Field centered on one cell. Brightfield, 40× oil-immersion objective. Bone marrow aspirate smear.
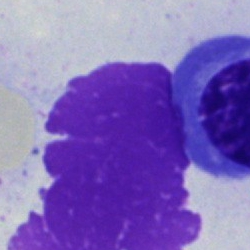Cell type — artifact.